Bone marrow aspirate smear.
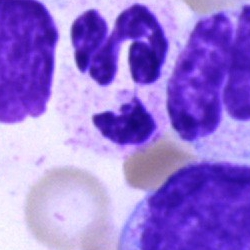Showing a polymorphonuclear neutrophil.